Cropped around one cell. 250×250. Bone marrow smear
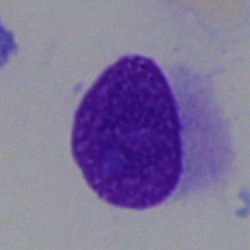

The cell shown is an artifact.